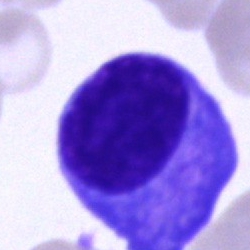Q: Identify the cell.
A: This is a plasma cell.